100× oil immersion, 14.14 px/µm; 400 by 400 pixels; peripheral blood film — 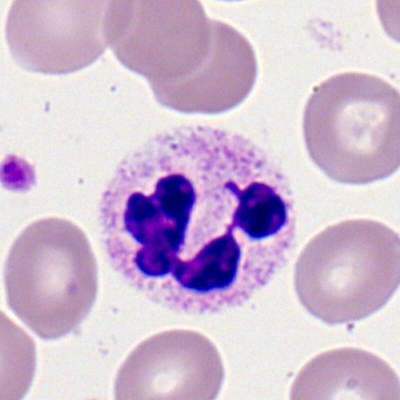 Q: What type of cell is this?
A: Segmented neutrophil.